Bone marrow aspirate smear:
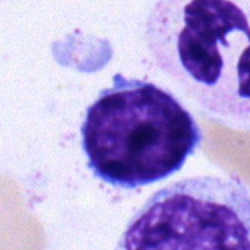
Lymphocyte.